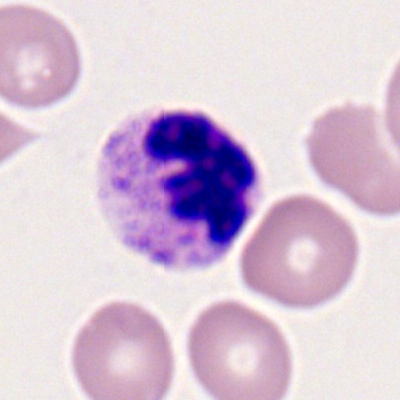
Neutrophil (segmented).